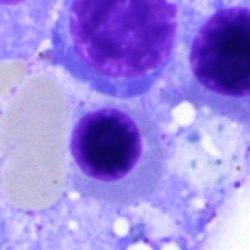Morphological class: normoblast.